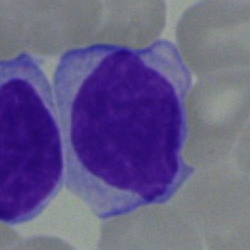
Classification: lymphocyte.